Cropped around one cell. Bone marrow smear
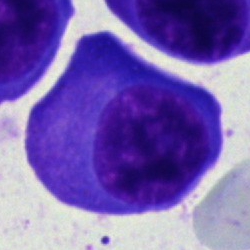 Q: Identify the cell.
A: Plasmacyte.